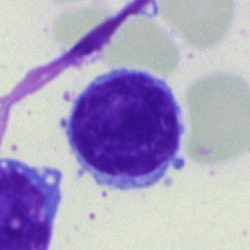

Q: What is the morphological classification of this cell?
A: A lymphocyte.